Bone marrow smear; cell of interest centered in the field — 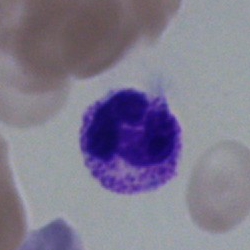Morphology — segmented neutrophil.